Brightfield microscopy, 40× oil immersion · 250×250 · bone marrow aspirate smear
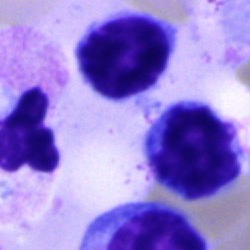This is a lymphocyte.